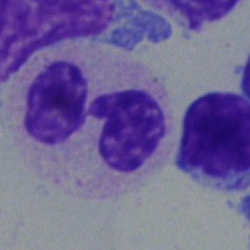
Q: What is the morphological classification of this cell?
A: This is a polymorphonuclear neutrophil.